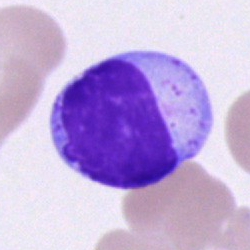
Cell — lymphocyte.